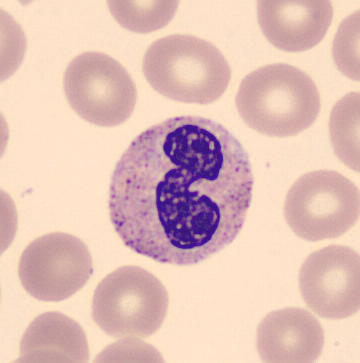
The cell shown is a neutrophil (band). Acquisition: Peripheral blood film. CellaVision DM96.